Peripheral blood film: 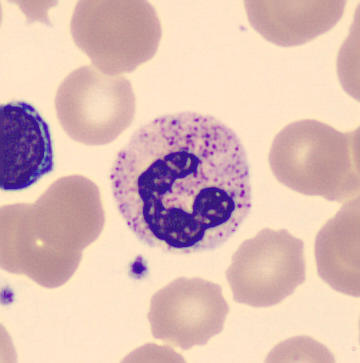Specimen: peripheral blood smear.
Cell type: neutrophil (segmented).
Lineage: myeloid.